Bone marrow smear — 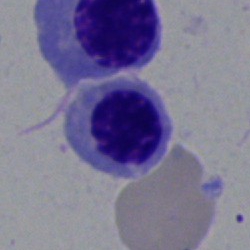 Q: Identify the cell.
A: It is a nucleated red cell.